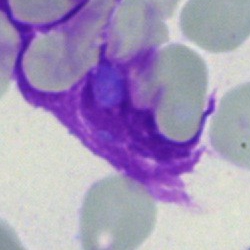The cell type is artefact.